Bone marrow smear.
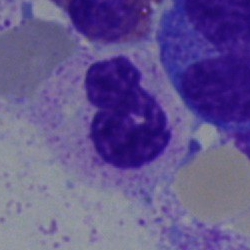
The cell shown is a neutrophil (segmented).